Field centered on one cell; bone marrow aspirate smear; brightfield, 40× oil-immersion objective
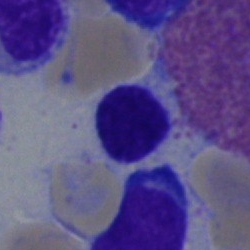

Lymphocyte.